Cell of interest centered in the field; bone marrow smear — 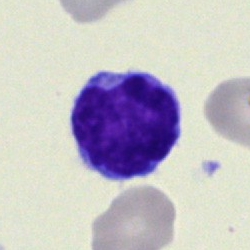 The morphological class is lymphocyte.